Bone marrow smear · 250×250:
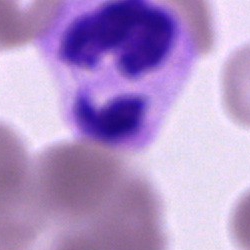Q: Identify the cell.
A: It is a neutrophil (segmented).